250 by 250 pixels. Bone marrow smear: 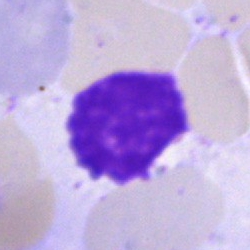 The classification is artefact.